Bone marrow smear. 250 by 250 pixels. MGG-stained: 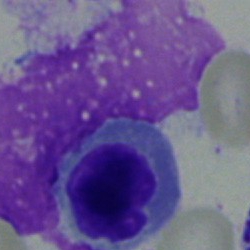
A nucleated red cell.